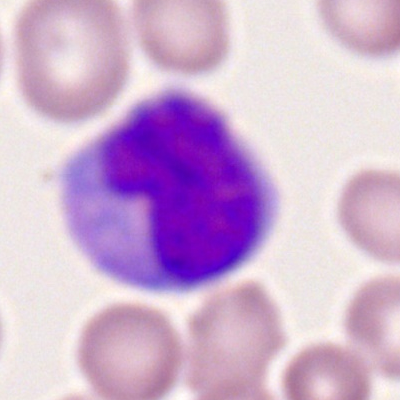

Specimen: peripheral blood film.
Classification: monocyte.